Bone marrow smear; single-cell crop; May-Grünwald-Giemsa/Pappenheim stain.
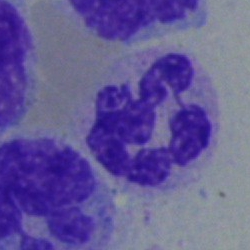Specimen: bone marrow aspirate smear.
Classification: segmented neutrophil.
Lineage: myeloid.